Bone marrow aspirate smear · May-Grünwald-Giemsa/Pappenheim stain — 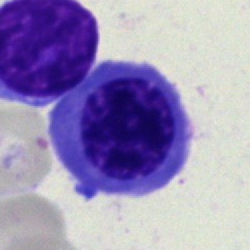

Specimen: bone marrow smear.
Morphological class: nucleated red cell.